Bone marrow smear
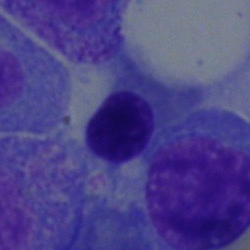
Q: Identify the cell.
A: This is a nucleated red cell.